Bone marrow aspirate smear — 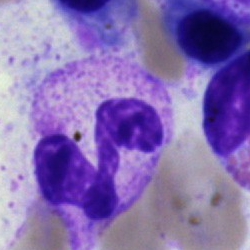
Morphology → segmented neutrophil.